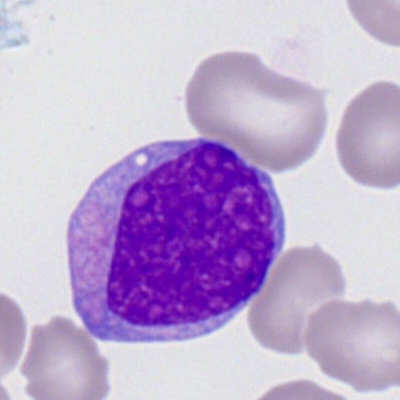

Impression — myeloid blast.